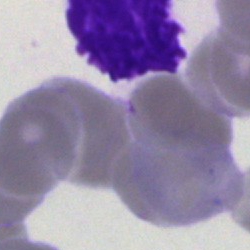
Bone marrow smear showing an artefact.